Bone marrow aspirate smear
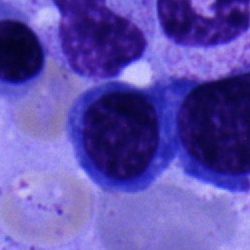 Morphology → nucleated red blood cell.